Bone marrow aspirate smear; 250×250; May-Grünwald-Giemsa stain — 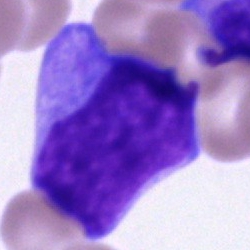Specimen: bone marrow smear.
Cell: blast cell.